Bone marrow smear; brightfield, 40× oil-immersion objective.
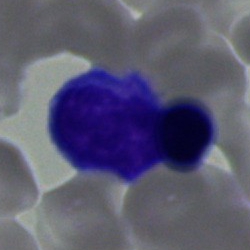
The cell shown is a lymphocyte.